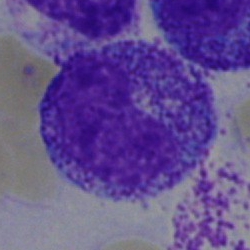
Impression — myelocyte.